Bone marrow smear:
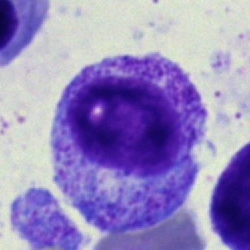Showing a myelocyte.